Bone marrow aspirate smear — 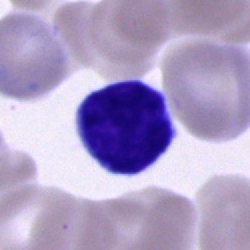

Morphological class = lymphocyte.